Single-cell crop; bone marrow aspirate smear:
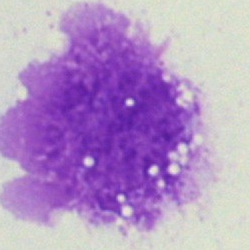
This is an artefact.